Bone marrow aspirate smear. 40× oil immersion — 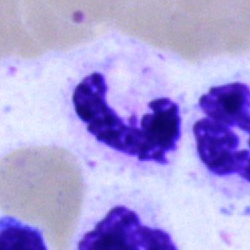 Q: What type of cell is this?
A: It is a polymorphonuclear neutrophil.